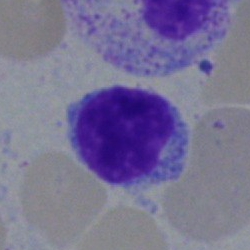

Single-cell crop from a bone marrow smear: lymphocyte.